Romanowsky-stained; peripheral blood smear: 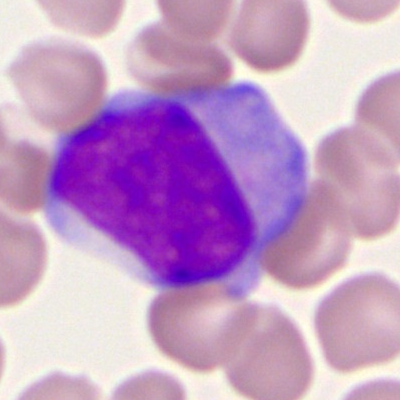 The morphological class is myeloid blast.